Bone marrow smear · single-cell crop:
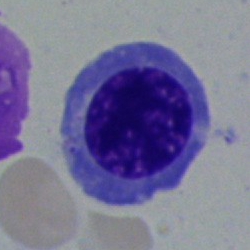 Impression — normoblast.